Bone marrow aspirate smear: 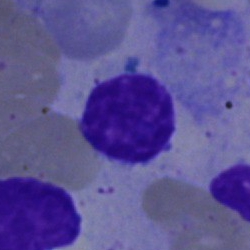Lymphocyte.